Bone marrow smear. Single-cell crop.
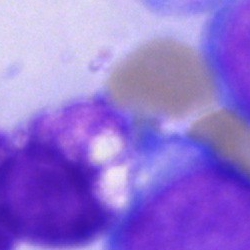
Unidentifiable cell.